Brightfield, 40× oil-immersion objective · image size 250×250 · bone marrow smear
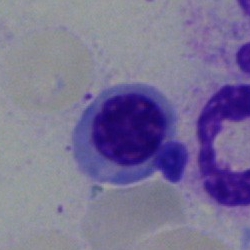 Classification — normoblast.